Bone marrow smear — 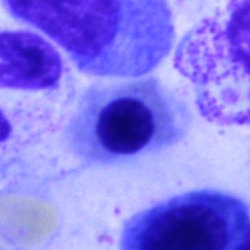
Morphological class: normoblast.